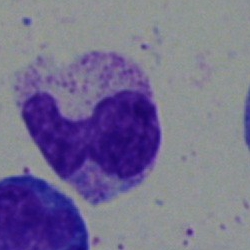

Q: What type of cell is this?
A: This is a neutrophil (band).